Peripheral blood film.
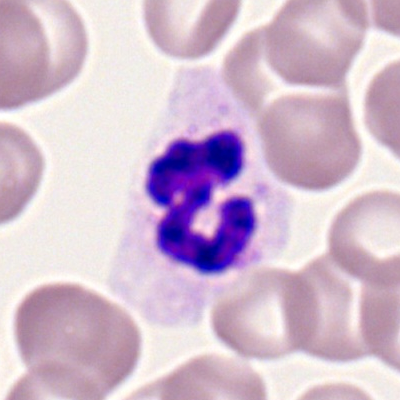

Segmented neutrophil.